250×250 px. Bone marrow aspirate smear — 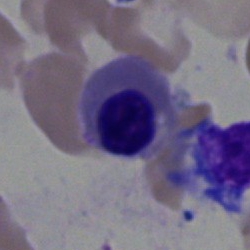Morphological class — nucleated red blood cell.